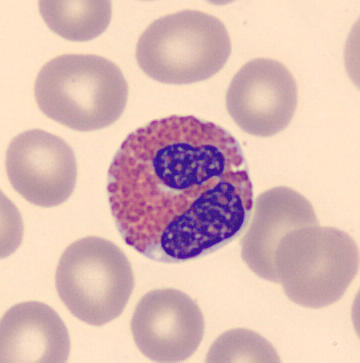

Q: What is shown here?
A: It is an eosinophilic granulocyte. Preparation: Cell of interest centered in the field. 360×363 px. Peripheral blood film.